Bone marrow aspirate smear:
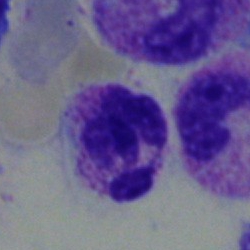
This is a neutrophil (segmented).